Bone marrow aspirate smear:
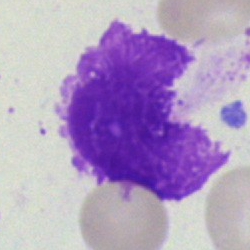

Morphology — artefact.